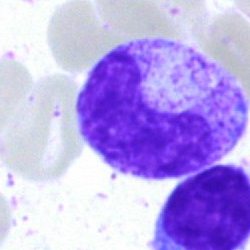Q: What is shown here?
A: A band-form neutrophil.